Bone marrow smear
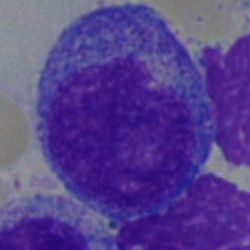
Morphology → progranulocyte.